Pappenheim-stained; bone marrow smear:
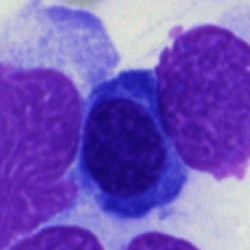 Specimen: bone marrow smear.
Morphological class: nucleated red cell.